Bone marrow smear. 250 by 250 pixels.
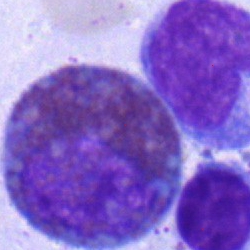 Showing an eosinophil.